Bone marrow smear
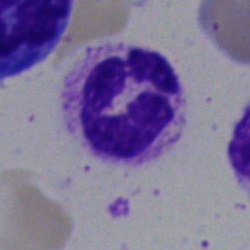 Morphological class — polymorphonuclear neutrophil.